Bone marrow smear — 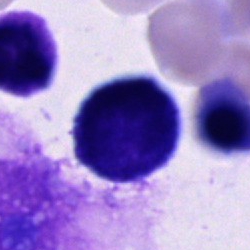
{"cell_type": "unidentifiable cell"}